Cropped around one cell · 250×250 px · bone marrow aspirate smear:
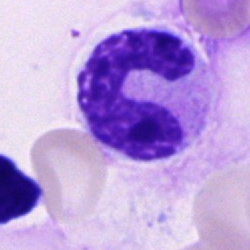
Showing a band neutrophil.